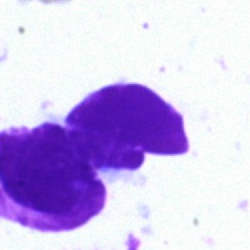

An artifact on a bone marrow smear.